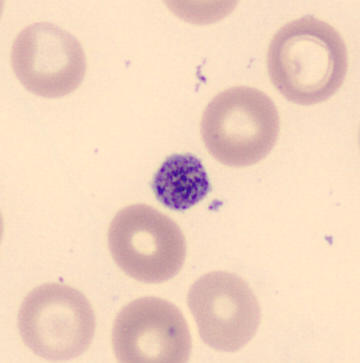

Showing a platelet. MGG-stained. Peripheral blood smear.